Bone marrow aspirate smear · brightfield microscopy, 40× oil immersion — 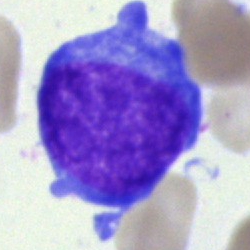 Specimen: bone marrow aspirate smear.
Cell type: blast.